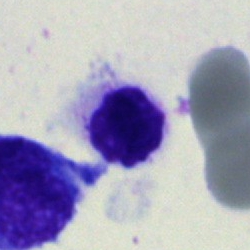

Impression — artifact.